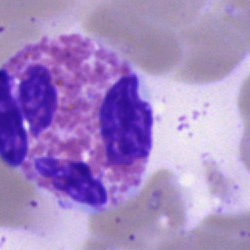Impression — eosinophilic granulocyte.